Field centered on one cell. Peripheral blood film:
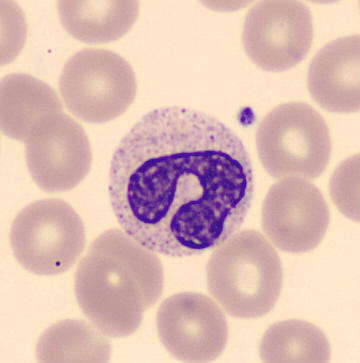Cell at the center identified as a neutrophil (band).